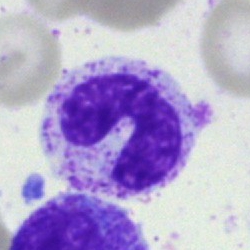 Morphology → band neutrophil.